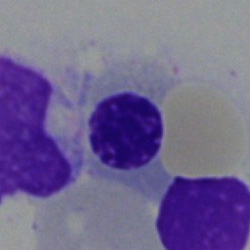 Showing a normoblast.